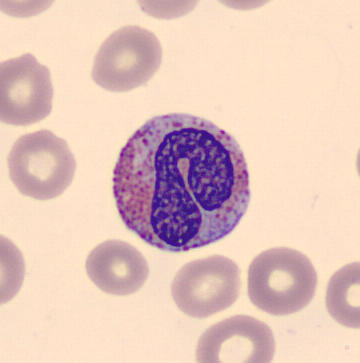Peripheral blood smear. An eosinophilic granulocyte.